Bone marrow smear — 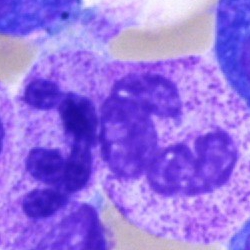
This is a polymorphonuclear neutrophil.